Bone marrow smear.
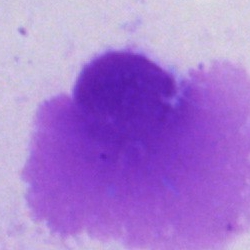
Q: What is shown here?
A: It is an artefact.